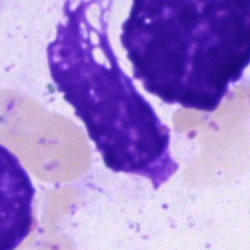 Impression → artifact.